Brightfield microscopy, 40× oil immersion. Bone marrow aspirate smear — 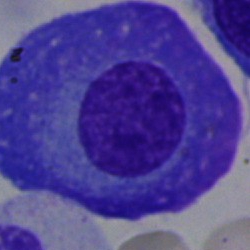 {"cell_type": "plasma cell", "lineage": "lymphoid"}